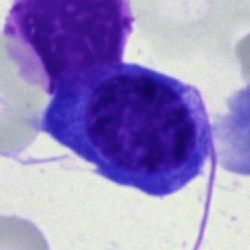 Cell = plasma cell.